40× oil immersion; image size 250×250; bone marrow smear: 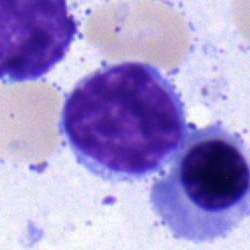

Showing a lymphocyte.